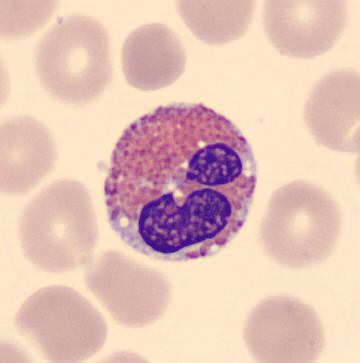Specimen: peripheral blood smear.
Cell: eosinophil.
Lineage: myeloid.